Bone marrow aspirate smear
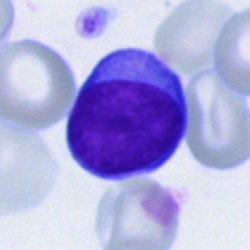

Impression → lymphocyte.